Bone marrow aspirate smear. MGG-stained:
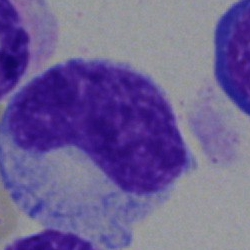Impression — metamyelocyte.